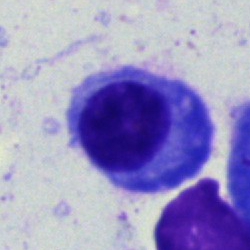

Impression → plasma cell.